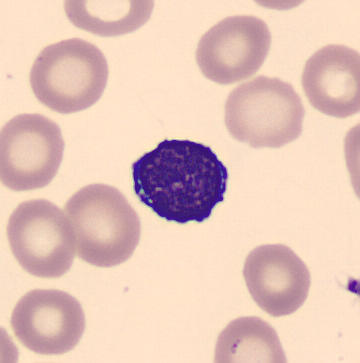

Cell = lymphocyte.